Image size 250×250; bone marrow smear; 40× oil immersion.
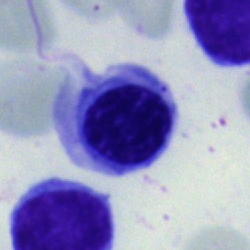

A nucleated red blood cell.